Bone marrow smear:
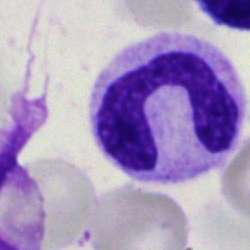 Specimen: bone marrow aspirate smear.
Cell type: neutrophil (segmented).
Lineage: myeloid.